Bone marrow smear — 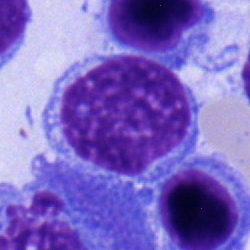
The cell shown is a lymphocyte.